Bone marrow smear — 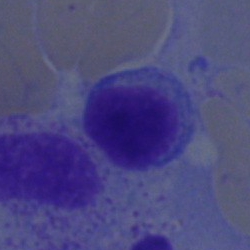Morphology consistent with a lymphocyte.